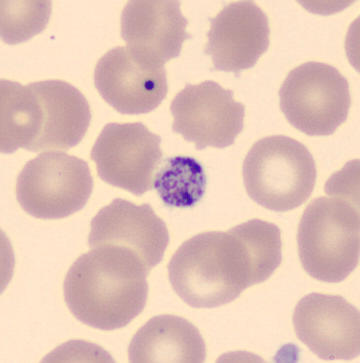

Image: Peripheral blood smear. Platelet (thrombocyte).